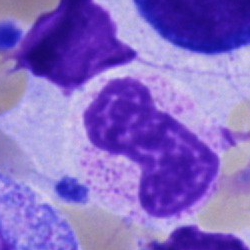
Showing a band neutrophil.